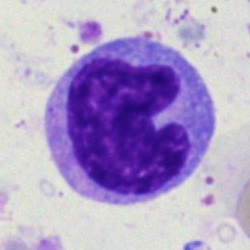 Monocyte.